Bone marrow smear
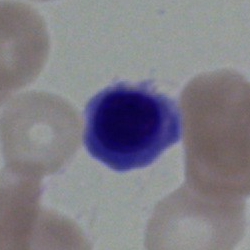 Q: What type of cell is this?
A: This is a normoblast.